Bone marrow smear.
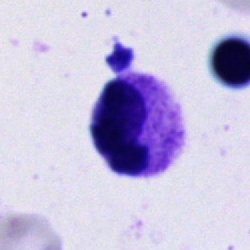The cell shown is a neutrophil (segmented).